Bone marrow smear: 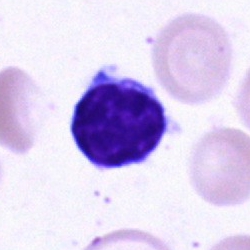Cell at the center identified as a lymphocyte.